Bone marrow smear; 40× oil immersion: 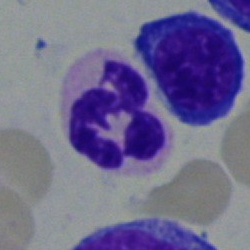

Q: Which cell type is shown here?
A: This is a polymorphonuclear neutrophil.